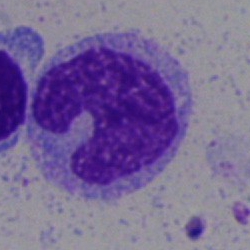
Cell: monocyte.